Bone marrow smear: 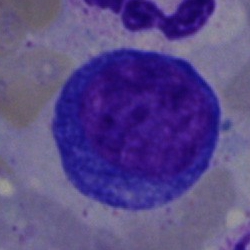

Q: What type of cell is this?
A: It is a proerythroblast.